Peripheral blood smear
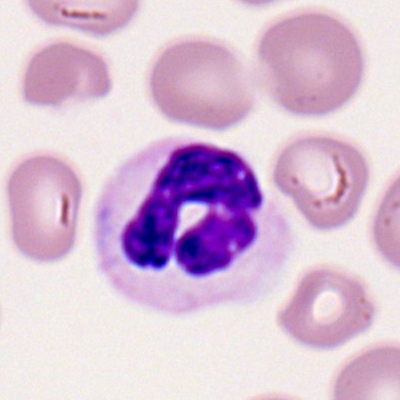 Polymorphonuclear neutrophil.